Peripheral blood film — 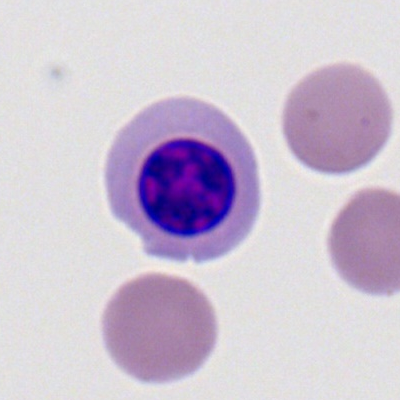

Cell: normoblast.